Bone marrow aspirate smear — 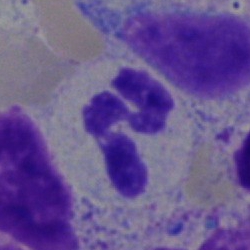
Cell — polymorphonuclear neutrophil.